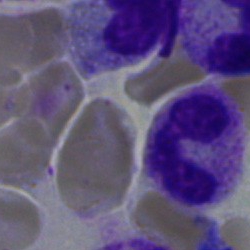
Cell type: band neutrophil.